Bone marrow aspirate smear — 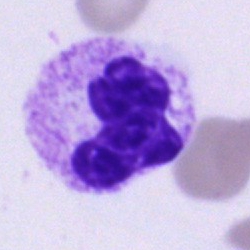

The morphological class is neutrophil (segmented).